Bone marrow aspirate smear — 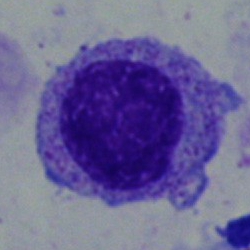Cell at the center identified as a myelocyte.